Single-cell crop; bone marrow aspirate smear
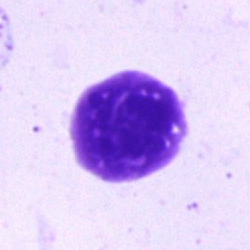

Morphology → artefact.